Bone marrow aspirate smear. 40× objective, oil immersion.
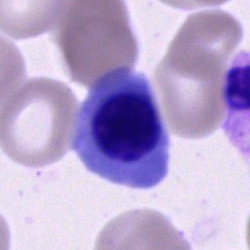

Cell at the center identified as an erythroblast.